Bone marrow smear.
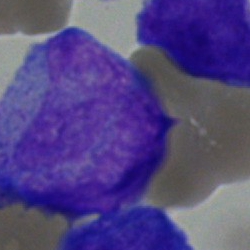The cell shown is a blast.